Cell of interest centered in the field · bone marrow aspirate smear — 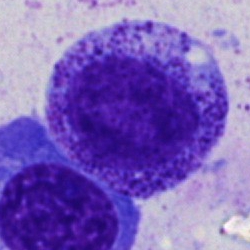
Specimen: bone marrow aspirate smear.
Cell: myelocyte.
Lineage: myeloid.